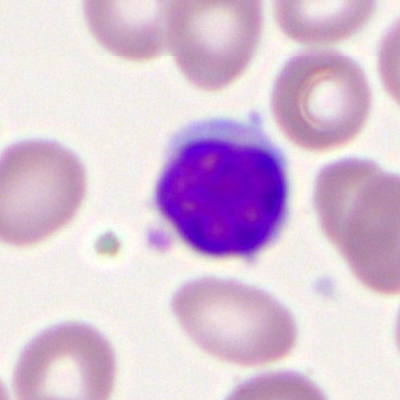 Classification = typical lymphocyte.